MGG-stained; bone marrow aspirate smear
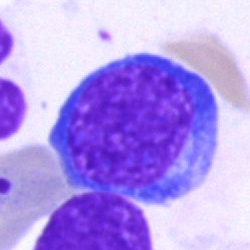
A nucleated red cell.